MGG-stained; bone marrow smear — 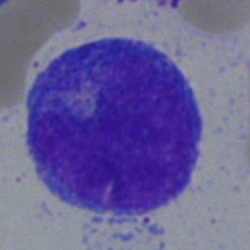

Impression — promyelocyte.